Peripheral blood smear · image size 400×400:
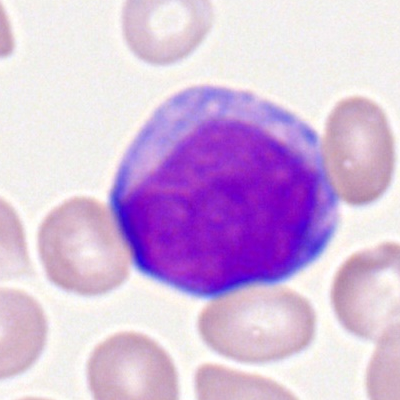
Cell: myeloid blast.